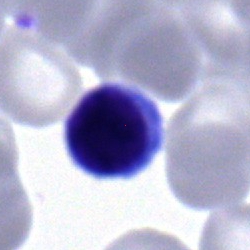

Q: Identify the cell.
A: It is a lymphocyte.